Bone marrow aspirate smear · 40× oil immersion — 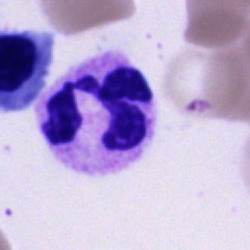

Morphology consistent with a polymorphonuclear neutrophil.